Bone marrow aspirate smear
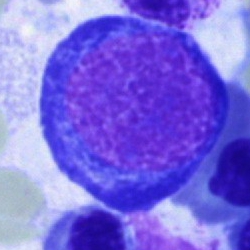 Morphology consistent with a pronormoblast.